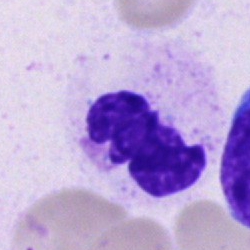Bone marrow aspirate smear, cell at the center — segmented neutrophil.